Field centered on one cell. Bone marrow aspirate smear:
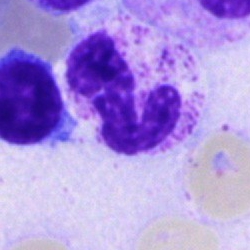

Q: What type of cell is this?
A: A segmented neutrophil.